Bone marrow smear. Brightfield, 40× oil-immersion objective. May-Grünwald-Giemsa/Pappenheim stain:
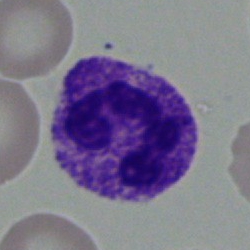 Showing a segmented neutrophil.